Cropped around one cell. Bone marrow aspirate smear
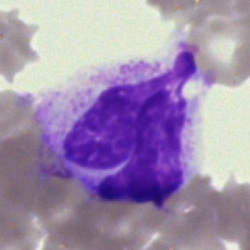
Morphology consistent with an artifact.